Field centered on one cell · bone marrow aspirate smear — 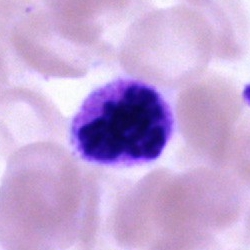

Polymorphonuclear neutrophil.